100× oil immersion, 14.14 px/µm. Peripheral blood film. Cell of interest centered in the field: 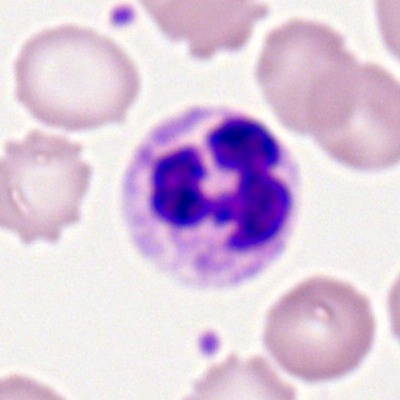
Morphology → polymorphonuclear neutrophil.